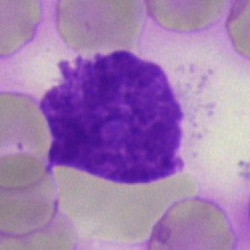
Bone marrow aspirate smear, cell at the center — artifact.